Bone marrow aspirate smear:
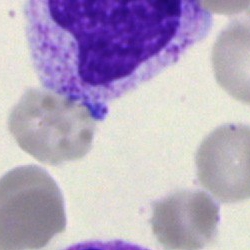

An unidentifiable cell.